Bone marrow smear — 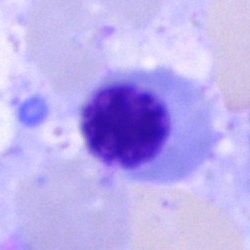Cell type = erythroblast.